Image size 360×363; peripheral blood film.
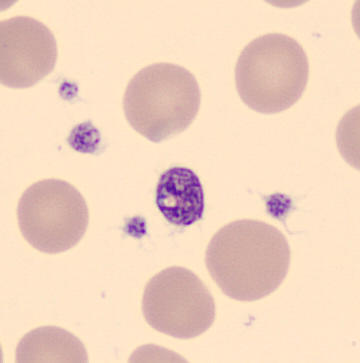

{"cell_type": "platelet"}